Field centered on one cell · bone marrow aspirate smear · 250×250 px: 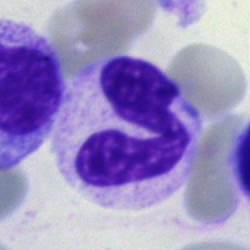

Cell at the center identified as a segmented neutrophil.